Brightfield, 100× oil-immersion objective; peripheral blood smear:
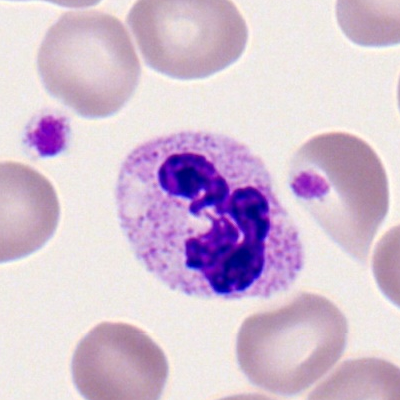 Impression → polymorphonuclear neutrophil.